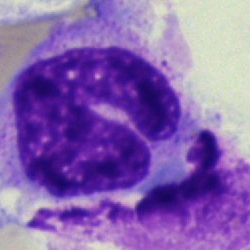 The classification is monocyte.